Bone marrow aspirate smear
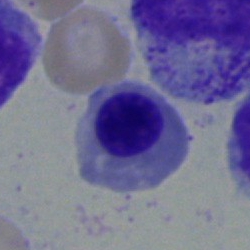This is a nucleated red blood cell.